Bone marrow smear; brightfield microscopy, 40× oil immersion; field centered on one cell — 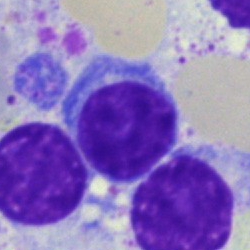
Showing a lymphocyte.